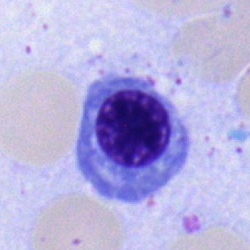
Morphological class — nucleated red cell.